Bone marrow smear:
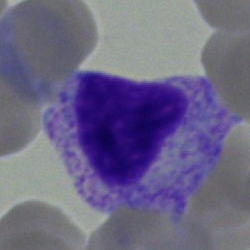

Morphology — myelocyte.